250 by 250 pixels; bone marrow aspirate smear — 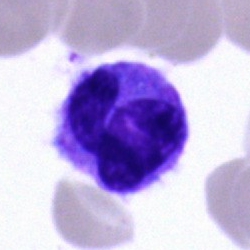
This is a monocyte.